Bone marrow aspirate smear — 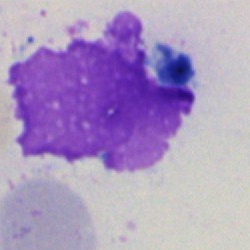

Cell — artefact.